250×250 px · bone marrow aspirate smear · 40× oil immersion:
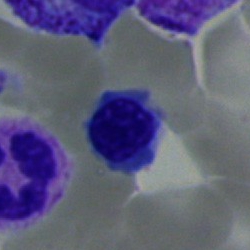

This is a nucleated red blood cell.